Bone marrow smear; cell of interest centered in the field
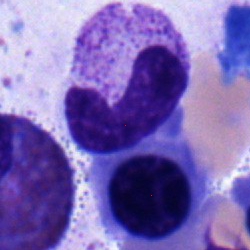Specimen: bone marrow aspirate smear.
Cell: band neutrophil.
Lineage: myeloid.